250×250 · bone marrow aspirate smear
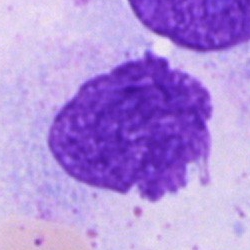 Q: What is shown here?
A: Artifact.